Peripheral blood film; M8 digital microscope (Precipoint), 100× oil immersion; single-cell crop.
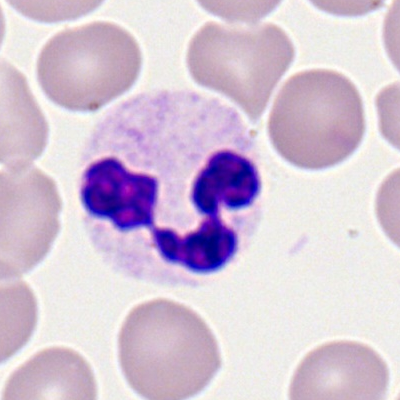 Cell — polymorphonuclear neutrophil.